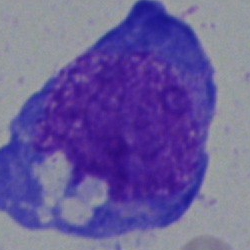

{"cell_type": "blast"}